Bone marrow smear
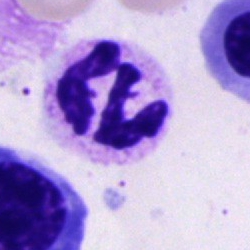 Q: Which cell type is shown here?
A: It is a neutrophil (segmented).